Bone marrow smear; May-Grünwald-Giemsa/Pappenheim stain
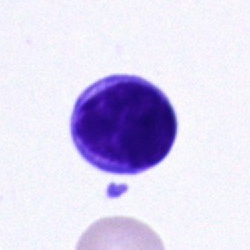

The cell shown is a lymphocyte.